Peripheral blood smear.
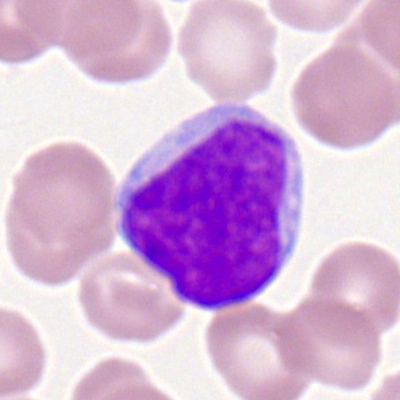Specimen: peripheral blood smear.
Classification: myeloblast.
Lineage: myeloid.